Cell of interest centered in the field · peripheral blood smear · 400×400 px
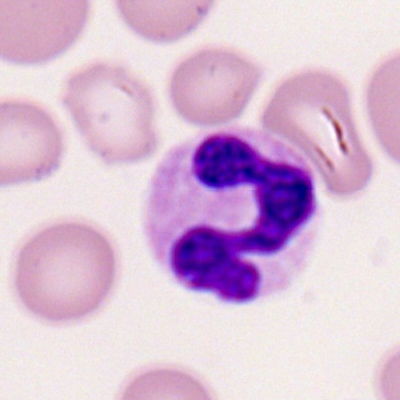Specimen: peripheral blood smear.
Cell type: polymorphonuclear neutrophil.
Lineage: myeloid.